Brightfield microscopy, 40× oil immersion · cropped around one cell · bone marrow smear:
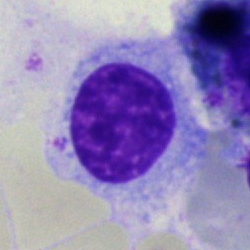Showing a hairy cell.